Single-cell crop; 40× oil immersion; bone marrow aspirate smear
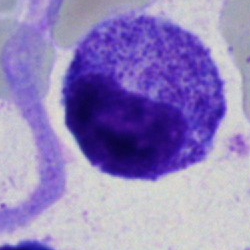 Q: What is the morphological classification of this cell?
A: Myelocyte.